Bone marrow aspirate smear: 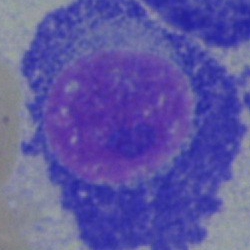
Specimen: bone marrow smear.
Cell type: plasma cell.